Bone marrow aspirate smear: 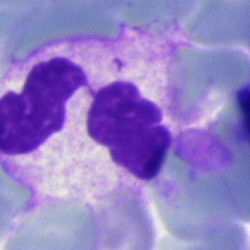
Morphological class — neutrophil (segmented).